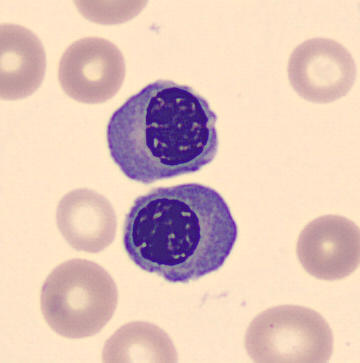

Cell: erythroblast.